Bone marrow aspirate smear:
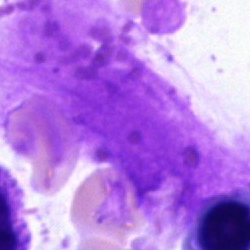 The morphological class is artifact.